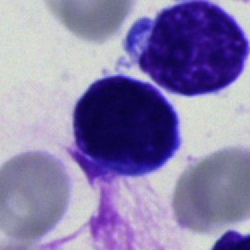

Specimen: bone marrow smear.
Cell type: blast.